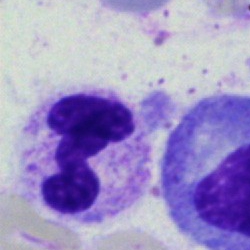Impression — polymorphonuclear neutrophil.